Bone marrow smear: 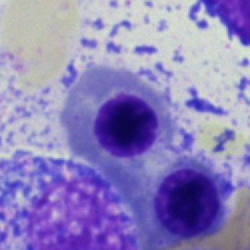A nucleated red blood cell.